Bone marrow smear:
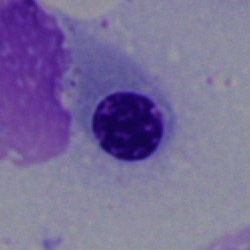 Impression → nucleated red blood cell.